Field centered on one cell. Bone marrow smear. 250 by 250 pixels
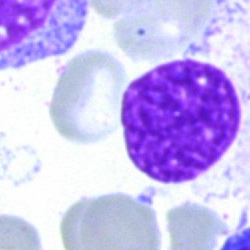 The classification is artifact.